Bone marrow smear — 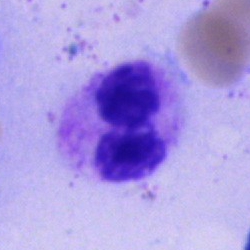

Neutrophil (segmented).